Bone marrow smear:
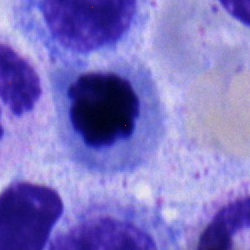
Specimen: bone marrow aspirate smear.
Morphological class: nucleated red cell.
Lineage: erythroid.